250×250 · field centered on one cell · bone marrow smear
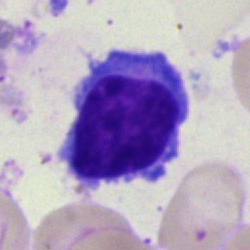
Morphological class — lymphocyte.